Bone marrow aspirate smear.
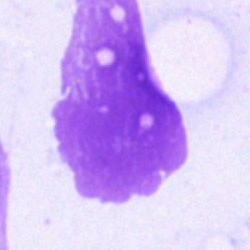 Artefact.